Peripheral blood smear. 100× oil immersion
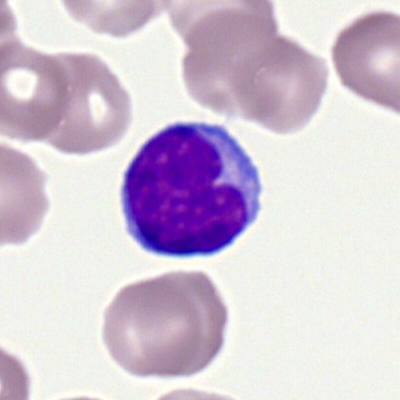 Cell — typical lymphocyte.